MGG-stained; image size 250×250; bone marrow smear.
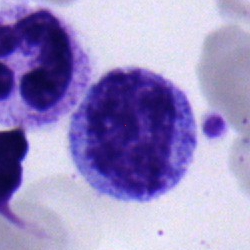

Q: What is the morphological classification of this cell?
A: This is a myelocyte.